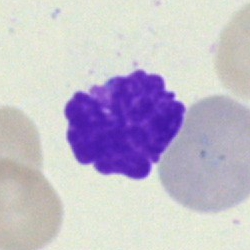 Cell type — artefact.